Bone marrow aspirate smear:
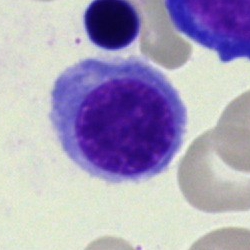

A nucleated red blood cell.